Bone marrow smear · 250×250 px · brightfield microscopy, 40× oil immersion.
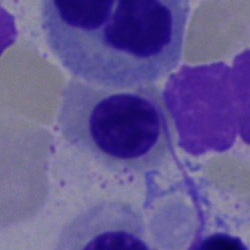 Q: What is shown here?
A: It is a nucleated red cell.